Pappenheim-stained; bone marrow aspirate smear; field centered on one cell: 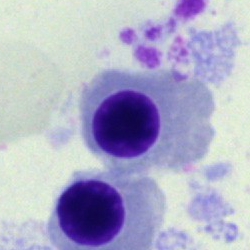Specimen: bone marrow aspirate smear.
Cell type: normoblast.